Bone marrow smear. May-Grünwald-Giemsa/Pappenheim stain. Image size 250×250:
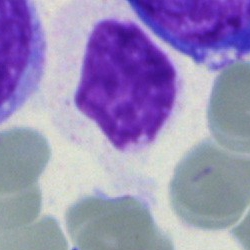Morphological class: artefact.